Bone marrow smear: 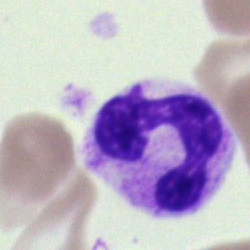Specimen: bone marrow smear.
Cell: polymorphonuclear neutrophil.
Lineage: myeloid.